40× oil immersion · image size 250×250 · bone marrow smear.
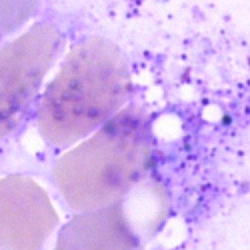Classification = artefact.